Peripheral blood film: 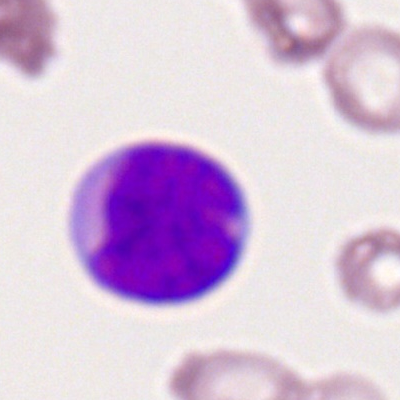

Morphology — myeloblast.